Bone marrow smear.
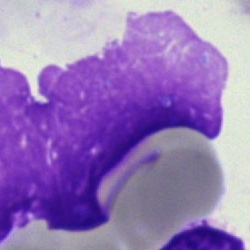
{"cell_type": "artifact"}